Peripheral blood film:
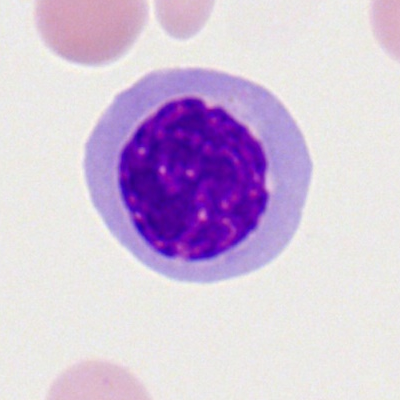
Morphological class: erythroblast.